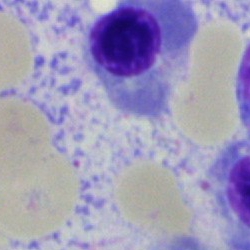
The cell shown is an erythroblast.